Single-cell crop · bone marrow aspirate smear · brightfield, 40× oil-immersion objective — 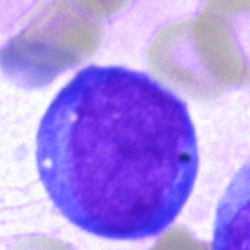

Morphological class: blast.